Peripheral blood smear:
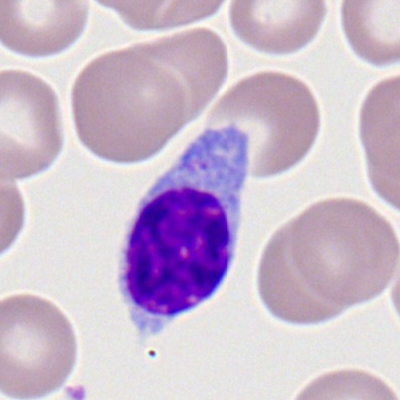Cell type — typical lymphocyte.